Bone marrow smear
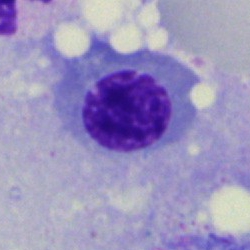

Cell: nucleated red blood cell.